Bone marrow aspirate smear.
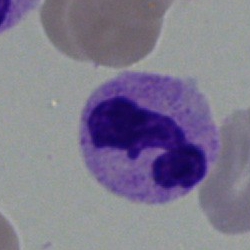{"cell_type": "neutrophil (segmented)"}